Cropped around one cell · bone marrow aspirate smear: 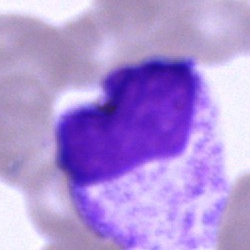 Classification — metamyelocyte.